Peripheral blood film. 100× objective, oil immersion. Cropped around one cell: 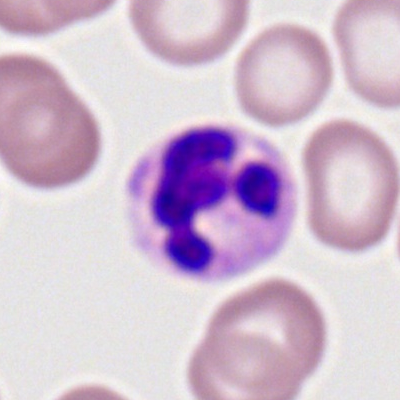{"cell_type": "neutrophil (segmented)", "lineage": "myeloid"}